Bone marrow aspirate smear
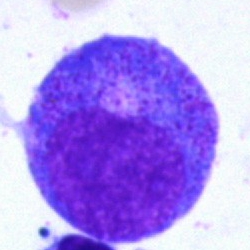
Morphological class — progranulocyte.